Bone marrow smear
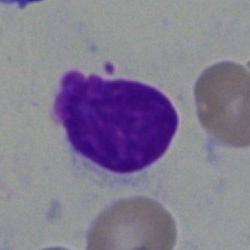
Q: What is shown here?
A: It is an artefact.